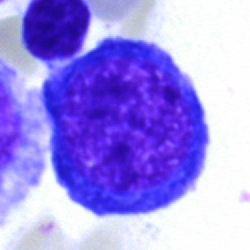

Single-cell crop from a bone marrow smear: nucleated red blood cell.